Bone marrow aspirate smear; 40× objective, oil immersion.
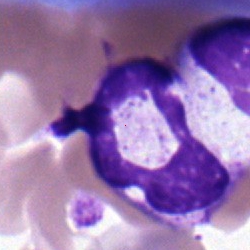
Impression — polymorphonuclear neutrophil.